Peripheral blood film · Romanowsky-stained · 400×400 px:
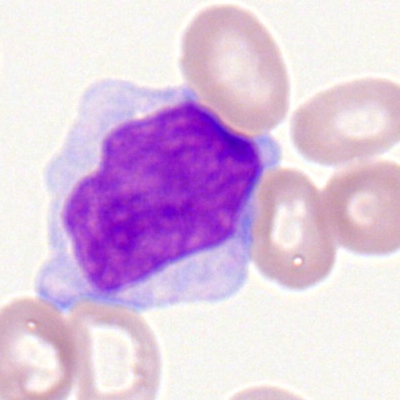Monocyte.